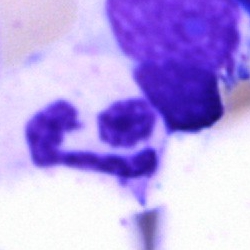Impression → neutrophil (segmented).